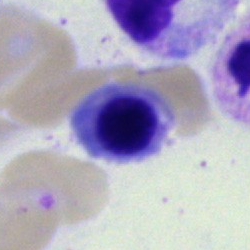
Bone marrow smear showing a nucleated red blood cell.